Bone marrow smear · 250 by 250 pixels.
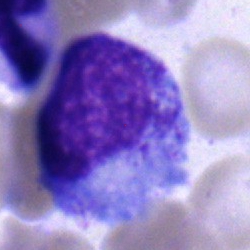 The cell is myelocyte.